Brightfield microscopy, 40× oil immersion · bone marrow aspirate smear.
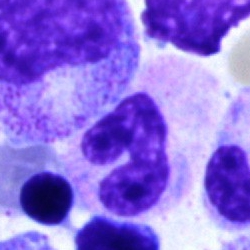 This is a neutrophil (band).